Bone marrow aspirate smear: 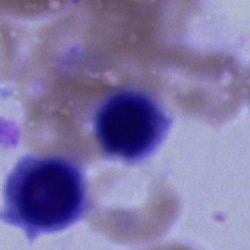The morphological class is erythroblast.